May-Grünwald-Giemsa stain; bone marrow smear; 250 by 250 pixels:
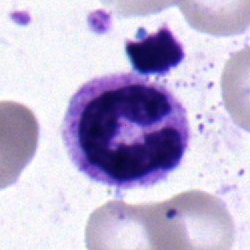

Cell at the center identified as a neutrophil (segmented).